Cell of interest centered in the field; bone marrow aspirate smear; 40× objective, oil immersion:
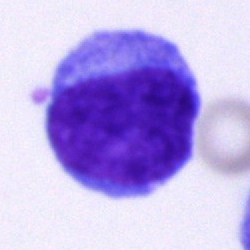

The cell type is blast cell.